Cell of interest centered in the field. Bone marrow aspirate smear:
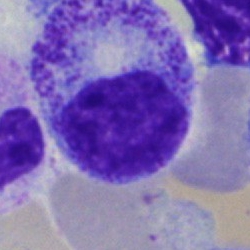
Promyelocyte.